Bone marrow smear · brightfield microscopy, 40× oil immersion.
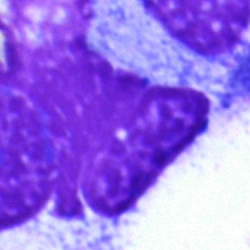
Q: What is shown here?
A: Artefact.